Peripheral blood film.
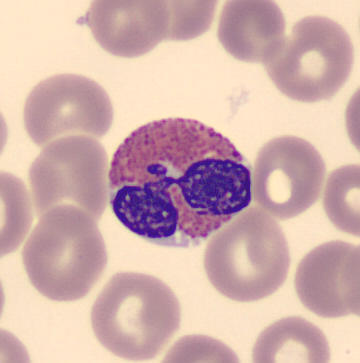
An eosinophil.